Bone marrow smear · 250×250 · field centered on one cell:
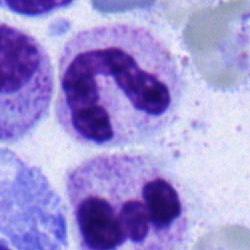 This is a band-form neutrophil.